Bone marrow smear.
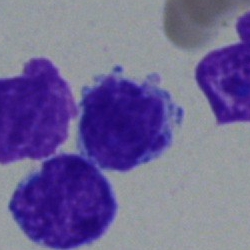
Showing a lymphocyte.